Bone marrow aspirate smear.
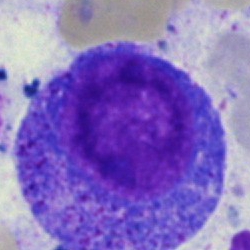The classification is progranulocyte.